Peripheral blood smear: 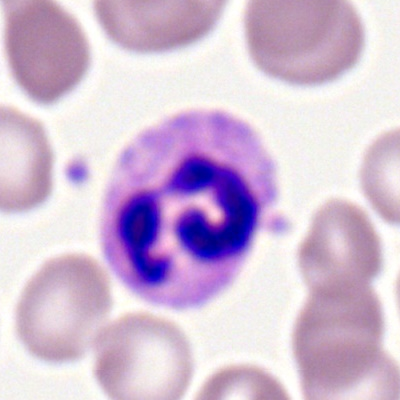Impression → neutrophil (segmented).